250 by 250 pixels; brightfield microscopy, 40× oil immersion; bone marrow aspirate smear
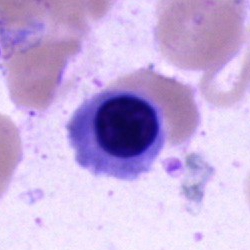 Morphology consistent with an erythroblast.